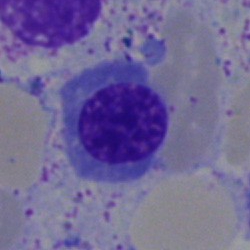The morphological class is erythroblast.